Bone marrow aspirate smear. MGG-stained.
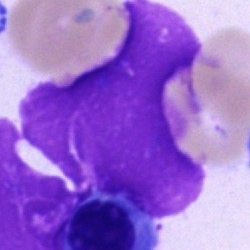 Artefact.